Single-cell crop; bone marrow aspirate smear — 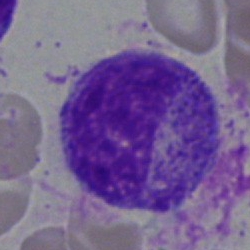The cell shown is a myelocyte.